Peripheral blood smear:
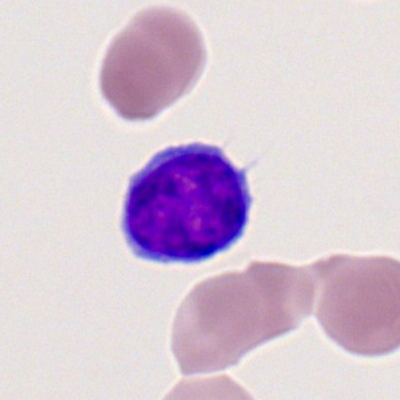 The cell shown is a lymphocyte.